Brightfield, 40× oil-immersion objective · bone marrow smear · cropped around one cell — 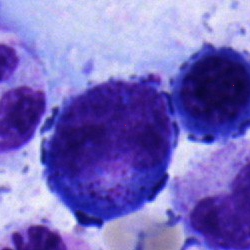 Q: Identify the cell.
A: Progranulocyte.